Bone marrow aspirate smear.
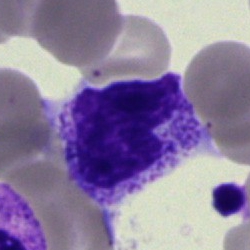
Morphological class: metamyelocyte.